100× oil immersion · peripheral blood film.
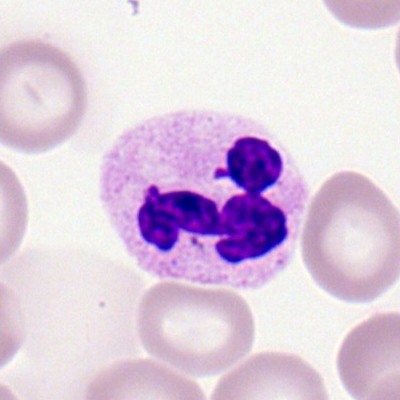 Cell at the center identified as a polymorphonuclear neutrophil.